Bone marrow aspirate smear. Brightfield, 40× oil-immersion objective. Cropped around one cell — 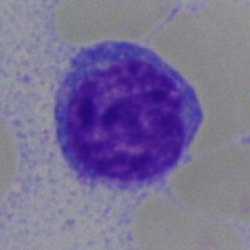 A lymphocyte.